Brightfield microscopy, 40× oil immersion. MGG-stained. Bone marrow aspirate smear: 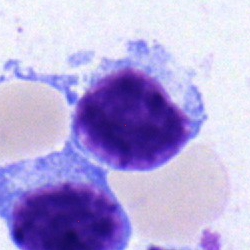

{"cell_type": "lymphocyte"}